40× oil immersion · bone marrow smear.
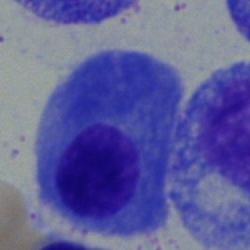 {"cell_type": "plasmacyte", "lineage": "lymphoid"}